Bone marrow aspirate smear; 40× objective, oil immersion: 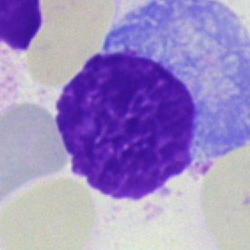 The cell is plasmacyte.